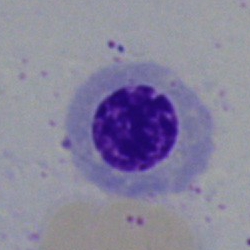
The classification is nucleated red cell.